May-Grünwald-Giemsa stain. Brightfield microscopy, 40× oil immersion. Bone marrow aspirate smear — 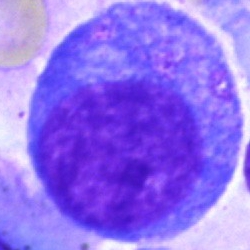

This is a promyelocyte.